Bone marrow smear; 250 by 250 pixels; cell of interest centered in the field — 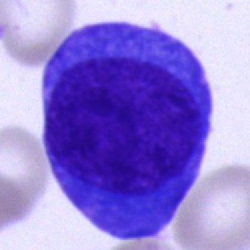

Morphology → plasmacyte.